Romanowsky stain; peripheral blood smear
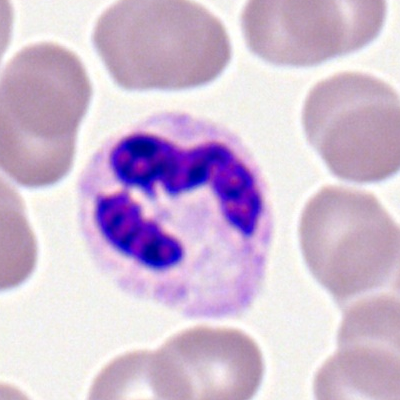

Q: What is the morphological classification of this cell?
A: This is a polymorphonuclear neutrophil.